Field centered on one cell · bone marrow aspirate smear · May-Grünwald-Giemsa stain — 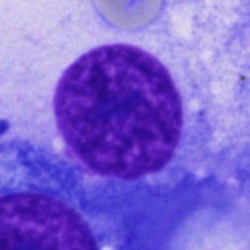

Cell type — other cell type.